Bone marrow aspirate smear; image size 250×250.
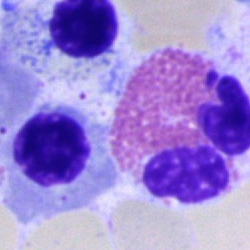Morphological class = eosinophilic granulocyte.